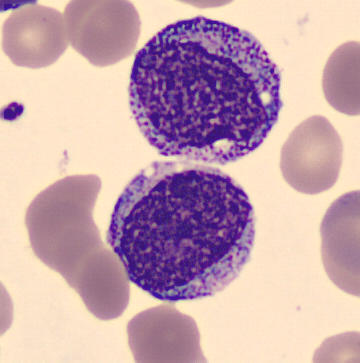

Preparation: Peripheral blood smear.
Q: What type of cell is this?
A: A promyelocyte.